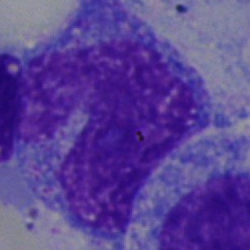 Morphology → monocyte.